Peripheral blood smear:
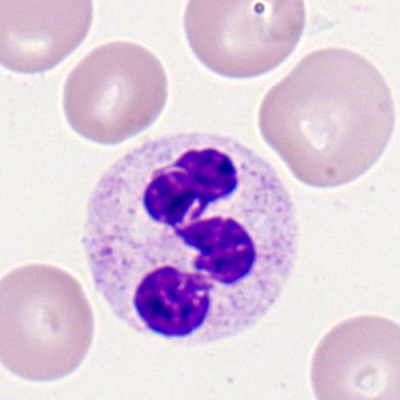 Cell at the center identified as a neutrophil (segmented).